Bone marrow aspirate smear:
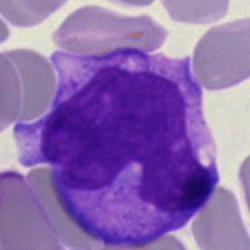
Morphological class: monocyte.